250×250 · bone marrow aspirate smear.
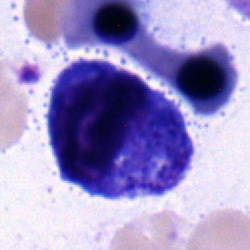The cell is promyelocyte.